Bone marrow smear · 40× objective, oil immersion: 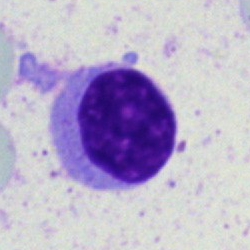

Q: What is shown here?
A: It is a lymphocyte.